Bone marrow smear · 40× objective, oil immersion — 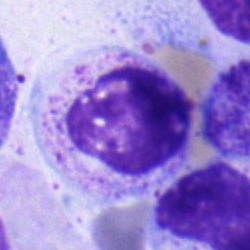
Morphological class = metamyelocyte.